Bone marrow aspirate smear. 250×250 px: 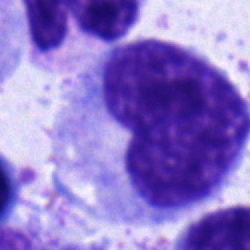The cell shown is a metamyelocyte.